Bone marrow smear; field centered on one cell — 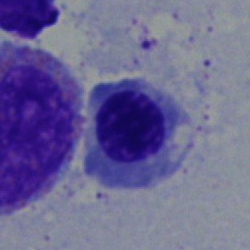The classification is nucleated red cell.